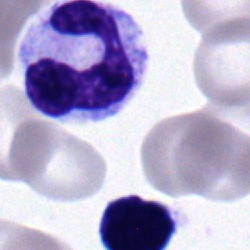

Specimen: bone marrow aspirate smear.
Cell type: segmented neutrophil.